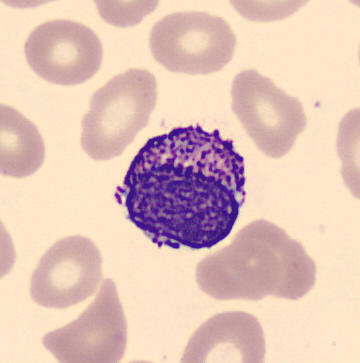

A basophilic granulocyte. Peripheral blood smear.